Bone marrow aspirate smear.
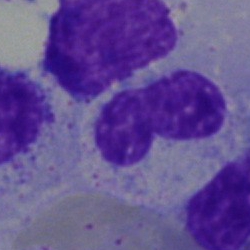Showing a stab cell.